Bone marrow aspirate smear: 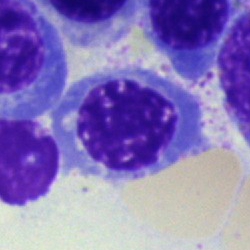
Specimen: bone marrow aspirate smear.
Cell type: normoblast.
Lineage: erythroid.